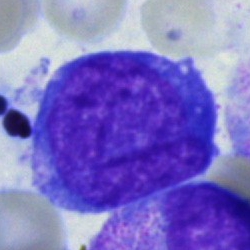Q: Identify the cell.
A: A blast cell.